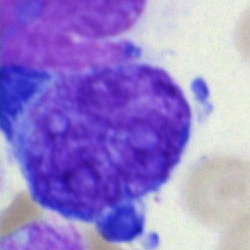

Bone marrow smear showing an immature lymphocyte.